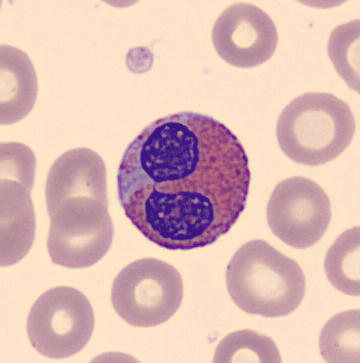 The morphological class is eosinophilic granulocyte.
Peripheral blood smear · CellaVision DM96 digital cell image · image size 360×363.